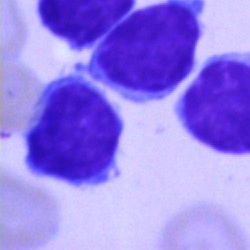 Cell — lymphocyte.